Bone marrow aspirate smear; single-cell crop.
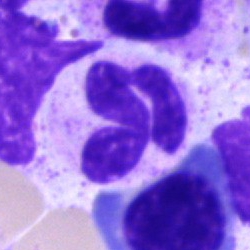Q: What type of cell is this?
A: It is a segmented neutrophil.